Bone marrow smear
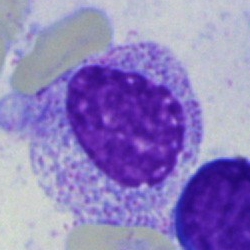
The cell shown is a myelocyte.